Cropped around one cell. Bone marrow smear. May-Grünwald-Giemsa stain — 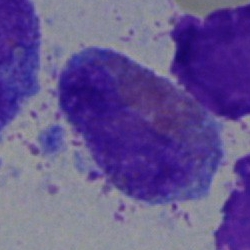Q: What is shown here?
A: Eosinophilic granulocyte.